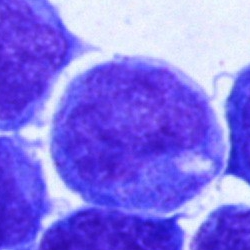 The classification is blast.